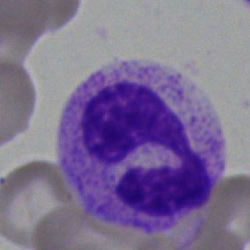 Cell = neutrophil (segmented).